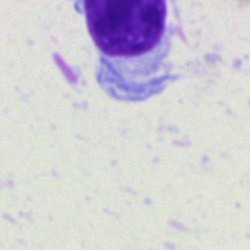

This is an unidentifiable cell.